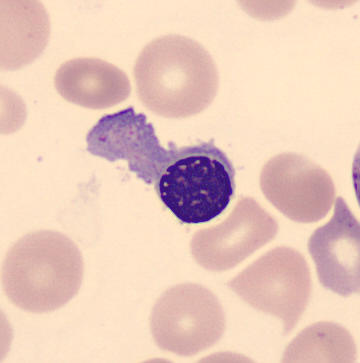 Single-cell crop from a peripheral blood smear: erythroblast.